Bone marrow aspirate smear; field centered on one cell — 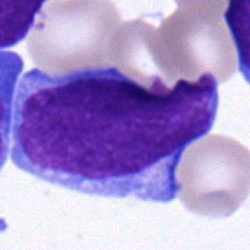

This is a blast cell.